Field centered on one cell. Bone marrow smear. 40× oil immersion.
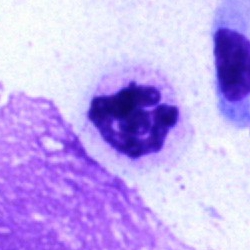 A polymorphonuclear neutrophil.